Cell of interest centered in the field. Bone marrow smear. 250×250 px:
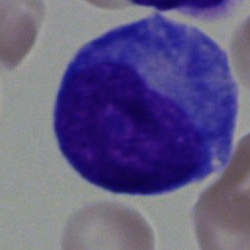Q: What cell is this?
A: Progranulocyte.